Bone marrow smear — 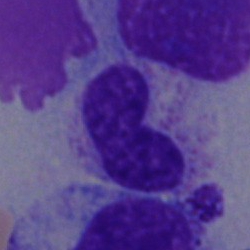 The cell shown is a band-form neutrophil.